Peripheral blood film:
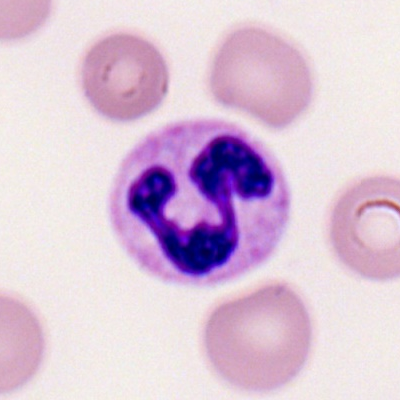

Q: Identify the cell.
A: It is a segmented neutrophil.